Bone marrow aspirate smear.
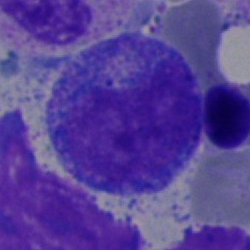
Morphological class: progranulocyte.